250×250 px; bone marrow aspirate smear — 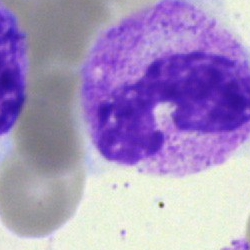Cell type = stab cell.